May-Grünwald-Giemsa stain · bone marrow aspirate smear · brightfield, 40× oil-immersion objective:
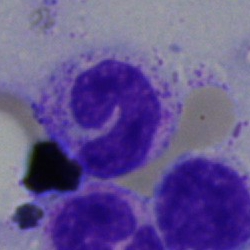

Q: Which cell type is shown here?
A: A band-form neutrophil.